250×250 · bone marrow smear:
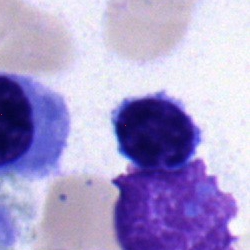Morphological class: lymphocyte.